Bone marrow smear.
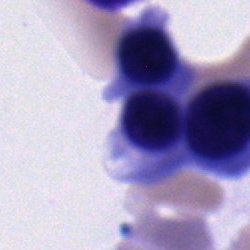
The cell shown is a segmented neutrophil.